Bone marrow smear
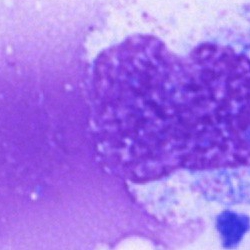 Showing an artifact.